Bone marrow smear.
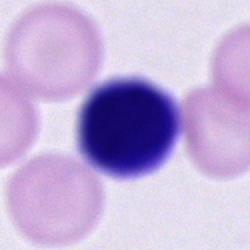This is an unidentifiable cell.